Bone marrow smear
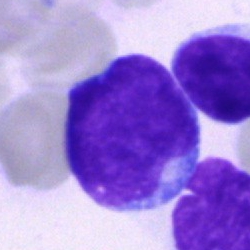Showing a blast cell.